Bone marrow aspirate smear:
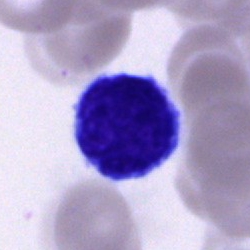 Morphology consistent with a lymphocyte.